MGG-stained · bone marrow aspirate smear — 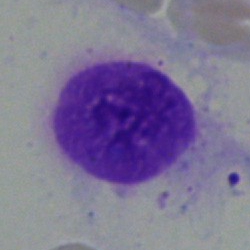 An artifact.